Image size 400×400 · M8 digital microscope (Precipoint), 100× oil immersion · peripheral blood film.
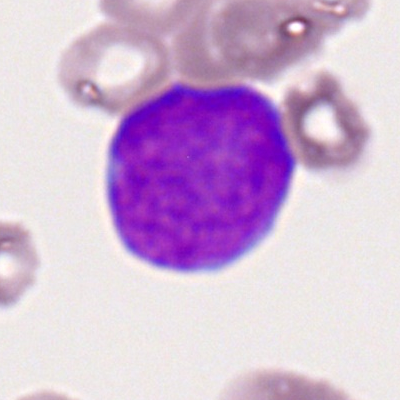 Morphology — myeloid blast.